Bone marrow smear: 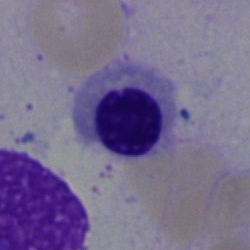Erythroblast.